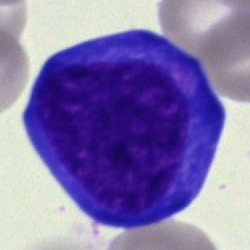 Cell: pronormoblast.